Bone marrow smear.
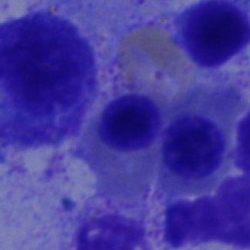

Morphology consistent with a nucleated red blood cell.